Field centered on one cell; bone marrow aspirate smear:
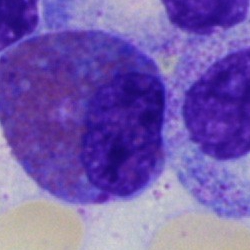 Morphology consistent with an eosinophil.